Bone marrow aspirate smear:
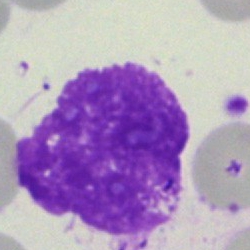
Morphological class = artefact.